Pappenheim-stained · bone marrow aspirate smear:
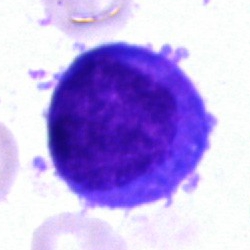 Morphology consistent with a blast.